Bone marrow smear — 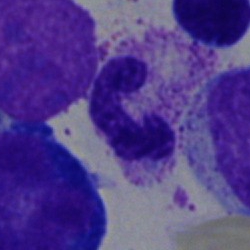

Cell = stab cell.